Bone marrow aspirate smear: 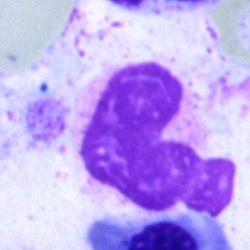 This is an artifact.